Bone marrow smear — 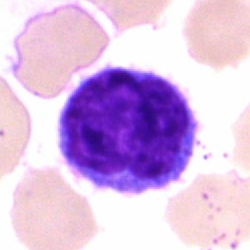
The morphological class is lymphocyte.